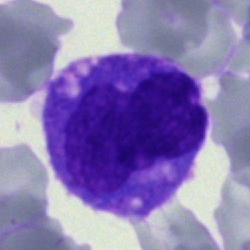
Cell type: monocyte.